Bone marrow smear — 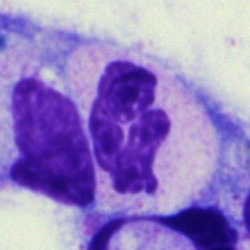Specimen: bone marrow aspirate smear.
Cell type: neutrophil (segmented).